Bone marrow aspirate smear; Pappenheim-stained; 40× objective, oil immersion: 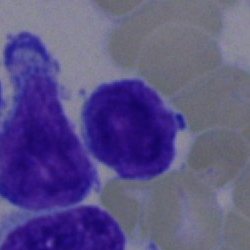 Cell at the center identified as a lymphocyte.